Bone marrow smear
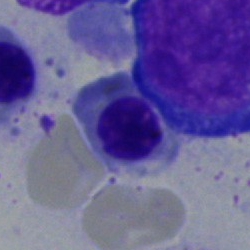
Classification: nucleated red blood cell.